Peripheral blood film.
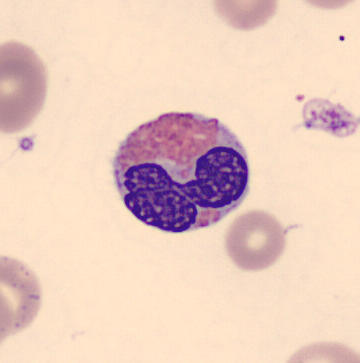Cell — eosinophil.